Bone marrow smear — 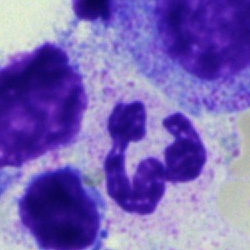
Q: Which cell type is shown here?
A: Polymorphonuclear neutrophil.